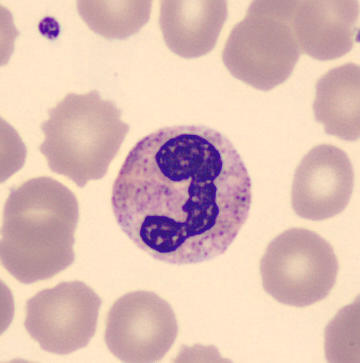 Showing a neutrophil (band).

CellaVision DM96 · peripheral blood film · image size 360×363.